250 by 250 pixels. Bone marrow smear:
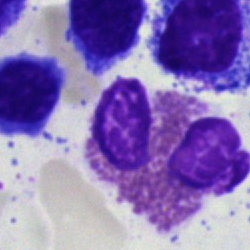
The cell type is eosinophil.